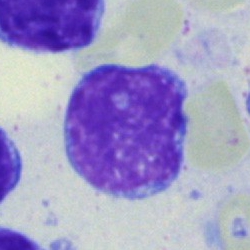

A lymphocyte.